Bone marrow smear — 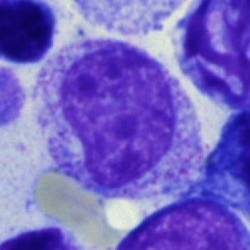Q: What type of cell is this?
A: This is a myelocyte.